Bone marrow aspirate smear:
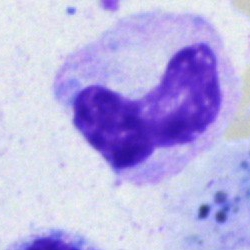
Impression → neutrophil (band).